MGG-stained. Bone marrow aspirate smear:
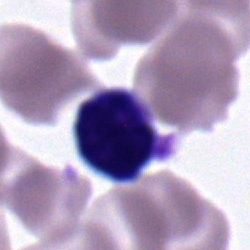
Q: What cell is this?
A: It is a lymphocyte.